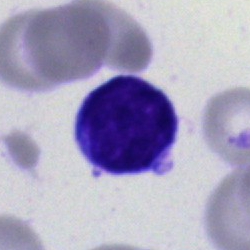
Cell type — blast.